Bone marrow smear; 250×250:
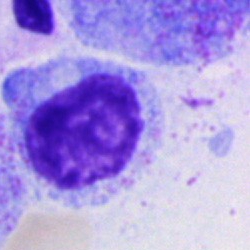
{"cell_type": "myelocyte"}